May-Grünwald-Giemsa stain; bone marrow aspirate smear:
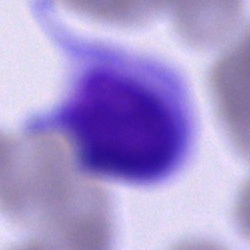
Cell: unidentifiable cell.